Field centered on one cell. Bone marrow smear. Brightfield microscopy, 40× oil immersion
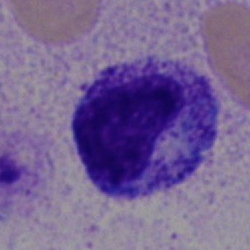Morphology consistent with a myelocyte.